Bone marrow smear; May-Grünwald-Giemsa/Pappenheim stain:
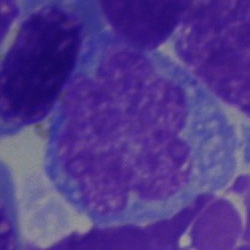

Cell type — monocyte.